Image size 250×250 · single-cell crop · bone marrow aspirate smear: 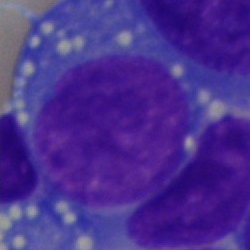

This is a blast.